Bone marrow aspirate smear
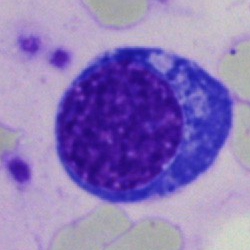 Specimen: bone marrow aspirate smear.
Cell: normoblast.